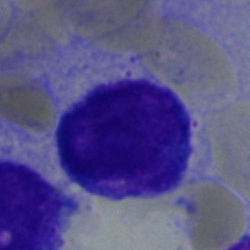

Cell — blast cell.